May-Grünwald-Giemsa stain. Bone marrow aspirate smear: 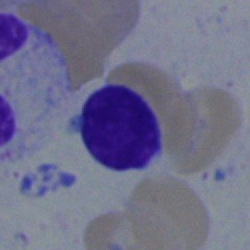Morphological class = lymphocyte.